Bone marrow smear. May-Grünwald-Giemsa/Pappenheim stain.
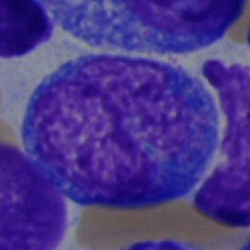

This is a blast cell.